250×250 px. Bone marrow smear. May-Grünwald-Giemsa/Pappenheim stain.
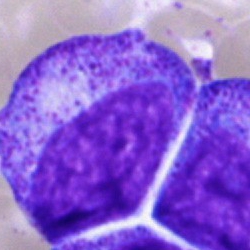

{"cell_type": "progranulocyte"}